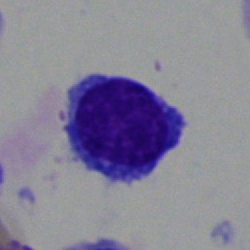Classification — lymphocyte.